Bone marrow smear: 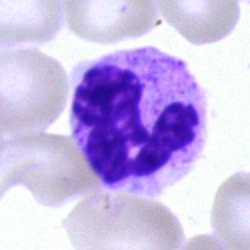The cell is neutrophil (segmented).